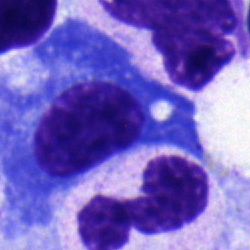
Classification — plasmacyte.